Bone marrow smear — 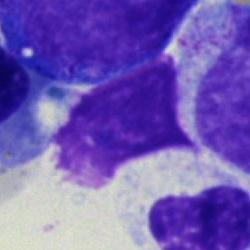 Cell: artifact.